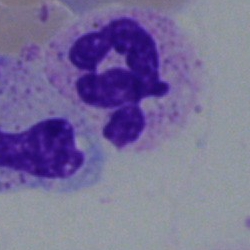

The cell shown is a segmented neutrophil.